May-Grünwald-Giemsa/Pappenheim stain · bone marrow aspirate smear.
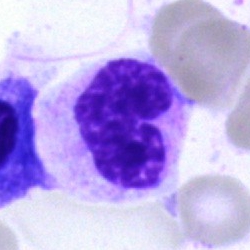The cell shown is a band neutrophil.